Bone marrow smear — 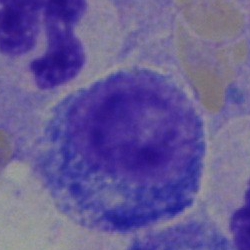

This is a progranulocyte.